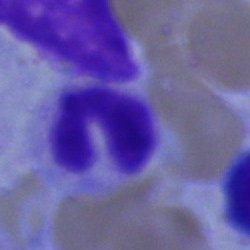

A band-form neutrophil on a bone marrow smear.